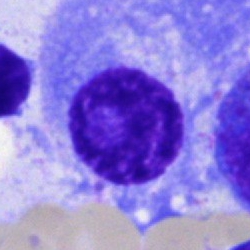

Q: What type of cell is this?
A: Plasma cell.